Bone marrow aspirate smear
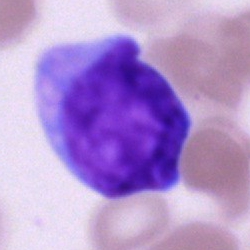Cell type = blast.